Bone marrow aspirate smear:
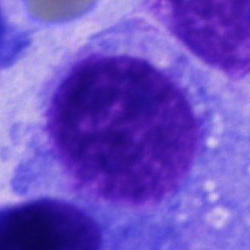

A cell not matching the other categories.